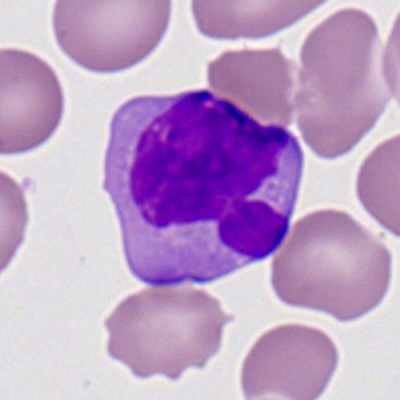
Q: Which cell type is shown here?
A: It is a myeloid blast.